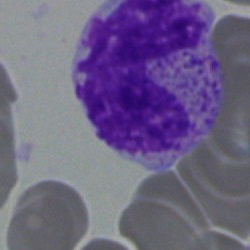{"cell_type": "neutrophil (band)", "lineage": "myeloid"}